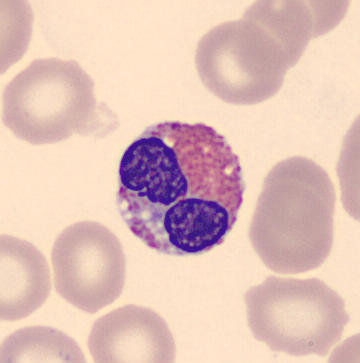Morphological class = eosinophilic granulocyte.